Cropped around one cell; bone marrow aspirate smear:
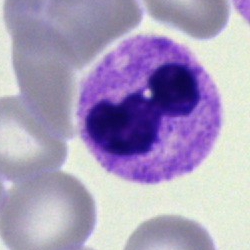
{"cell_type": "polymorphonuclear neutrophil"}